Bone marrow smear: 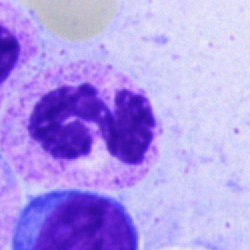Cell at the center identified as a segmented neutrophil.